Field centered on one cell. Bone marrow smear:
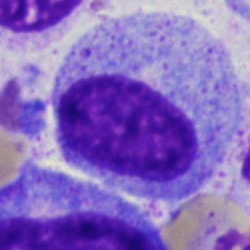
The cell shown is a promyelocyte.